Bone marrow smear · 250×250 px · May-Grünwald-Giemsa stain — 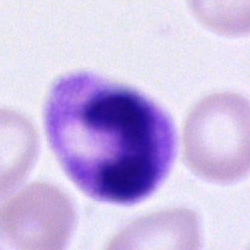
Impression — neutrophil (segmented).